Bone marrow smear · image size 250×250:
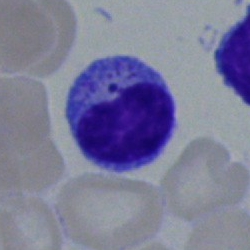

A lymphocyte.